Bone marrow smear; cell of interest centered in the field; May-Grünwald-Giemsa/Pappenheim stain
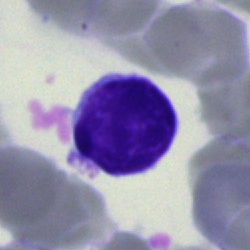Showing a lymphocyte.